Bone marrow smear; 250×250
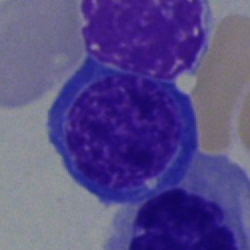

Specimen: bone marrow smear.
Cell: normoblast.
Lineage: erythroid.